Bone marrow aspirate smear.
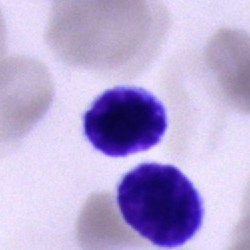 Cell = lymphocyte.